Bone marrow smear — 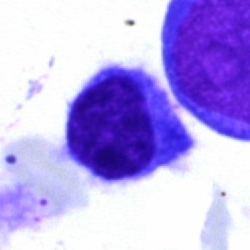Specimen: bone marrow smear.
Cell: lymphocyte.